Bone marrow smear: 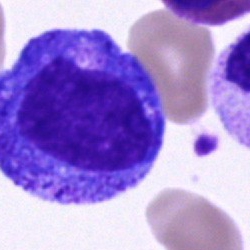 Specimen: bone marrow aspirate smear.
Cell: progranulocyte.
Lineage: myeloid.